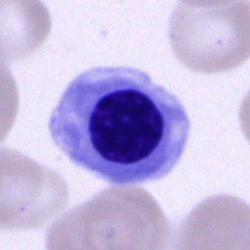 A nucleated red blood cell on a bone marrow smear.